Bone marrow aspirate smear · MGG-stained:
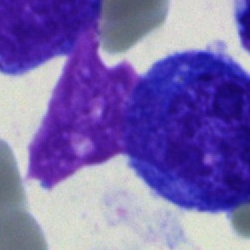

Morphology → blast.